Image size 250×250; bone marrow smear
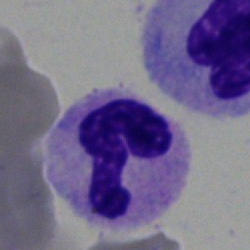
Classification = segmented neutrophil.